Peripheral blood film: 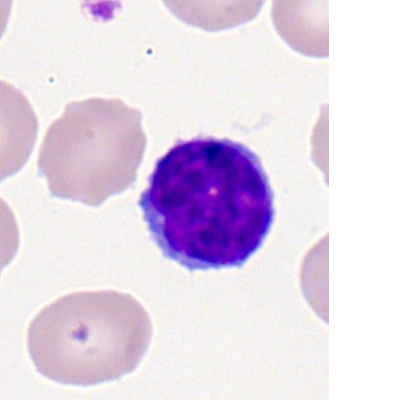

Cell at the center identified as a typical lymphocyte.